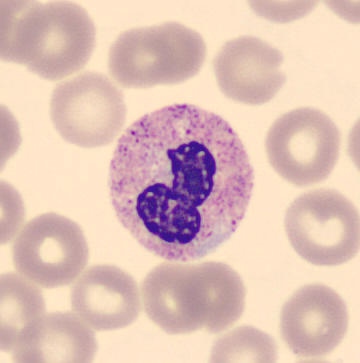The cell shown is a neutrophil (band).